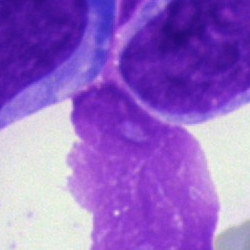
Morphology — artifact.